May-Grünwald-Giemsa/Pappenheim stain; bone marrow aspirate smear: 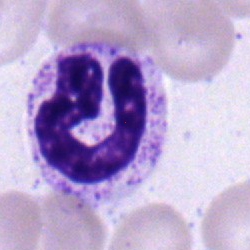

Classification — segmented neutrophil.